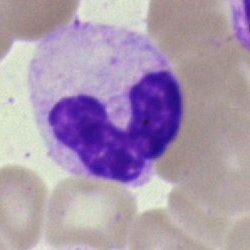 The cell shown is a polymorphonuclear neutrophil.